May-Grünwald-Giemsa stain · bone marrow aspirate smear:
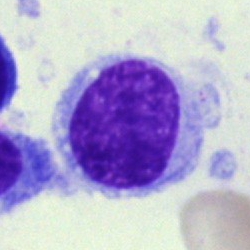 Q: What is shown here?
A: It is a hairy cell.